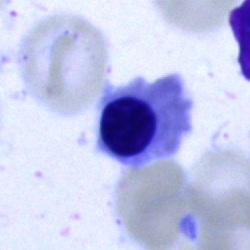

Bone marrow smear showing a normoblast.